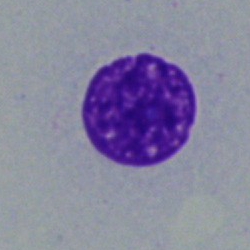
Cell = artifact.